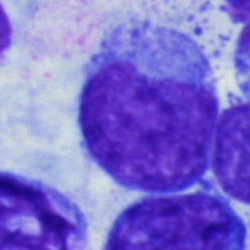

{"cell_type": "blast cell"}